40× objective, oil immersion; bone marrow smear:
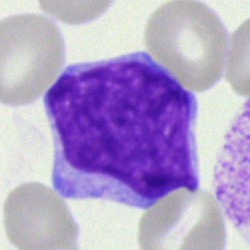 Classification — blast cell.